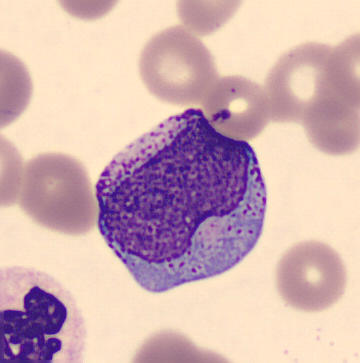

Peripheral blood smear.
Q: Identify the cell.
A: A promyelocyte.